Cropped around one cell; bone marrow aspirate smear; 250×250:
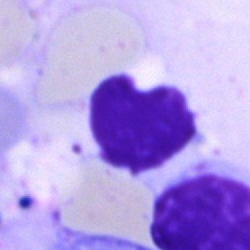
Specimen: bone marrow smear.
Cell type: artifact.